Bone marrow aspirate smear; brightfield, 40× oil-immersion objective.
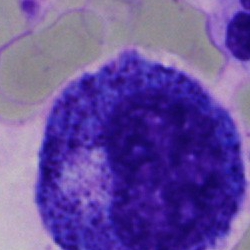{"cell_type": "pronormoblast"}